Field centered on one cell. Bone marrow aspirate smear — 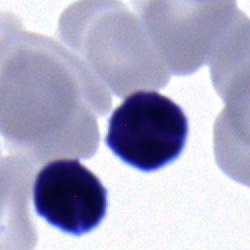Q: Which cell type is shown here?
A: This is a lymphocyte.